Bone marrow aspirate smear
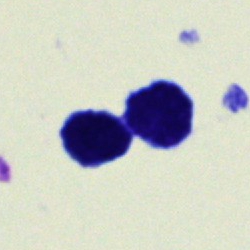Showing a lymphocyte.